Bone marrow aspirate smear · cell of interest centered in the field: 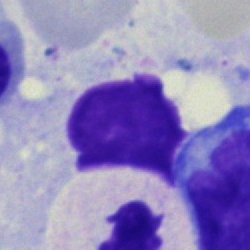 The morphological class is artifact.